400 by 400 pixels · peripheral blood film · Romanowsky stain.
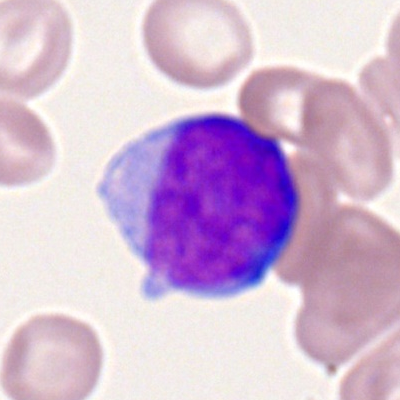Morphology consistent with a myeloblast.